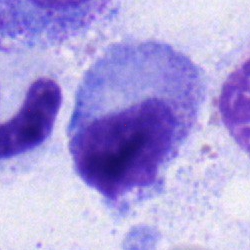
Specimen: bone marrow smear.
Morphological class: progranulocyte.
Lineage: myeloid.